Bone marrow smear · field centered on one cell — 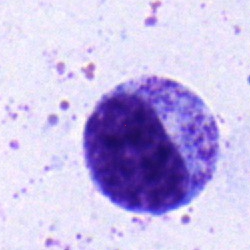
Classification = myelocyte.